Bone marrow aspirate smear: 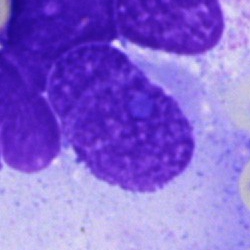{"cell_type": "artefact"}